Bone marrow aspirate smear: 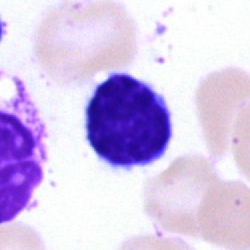 Specimen: bone marrow smear.
Morphological class: lymphocyte.
Lineage: lymphoid.